May-Grünwald-Giemsa stain; bone marrow aspirate smear — 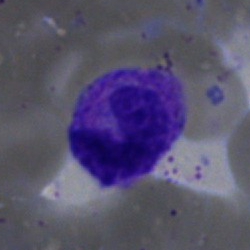 Cell at the center identified as a segmented neutrophil.